Bone marrow aspirate smear — 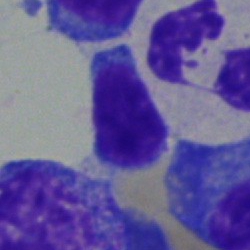
Showing a polymorphonuclear neutrophil.